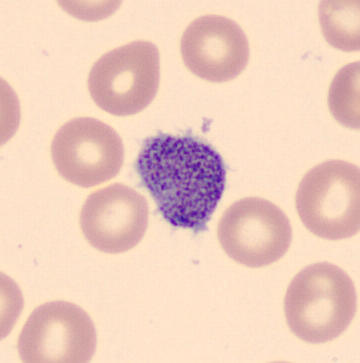Peripheral blood smear.

This is a platelet (thrombocyte).